250 by 250 pixels; cell of interest centered in the field; bone marrow aspirate smear.
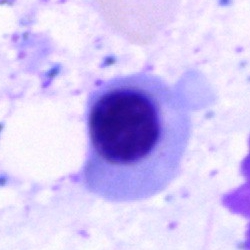Q: What is shown here?
A: This is a nucleated red cell.